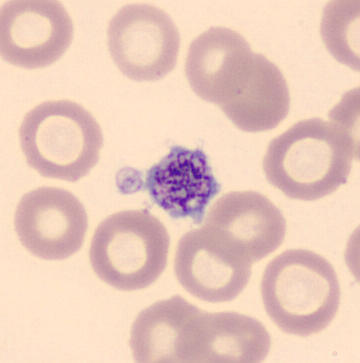Morphology — platelet.